Bone marrow aspirate smear · May-Grünwald-Giemsa stain · 250×250.
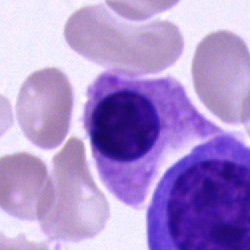
Morphology → unidentifiable cell.